Bone marrow smear:
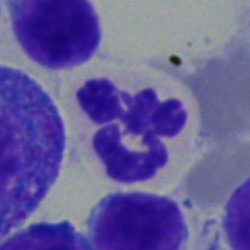 This is a neutrophil (segmented).